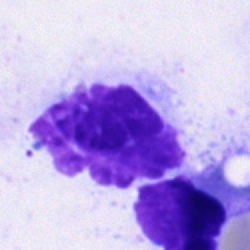Q: What is shown here?
A: Artifact.